Bone marrow smear. May-Grünwald-Giemsa/Pappenheim stain. 250 by 250 pixels
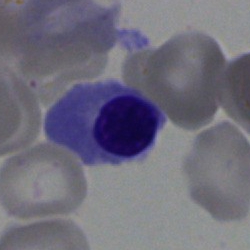Specimen: bone marrow aspirate smear.
Morphological class: erythroblast.